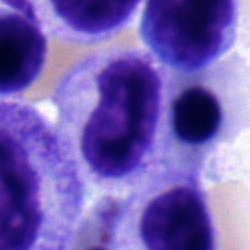

Morphology consistent with a metamyelocyte.